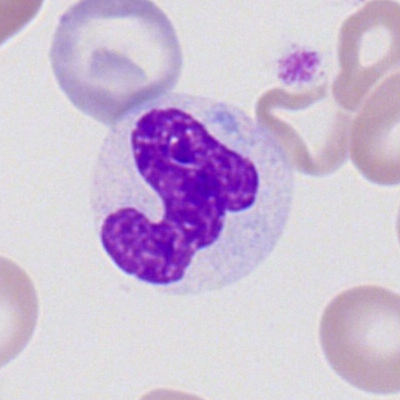Impression → polymorphonuclear neutrophil.